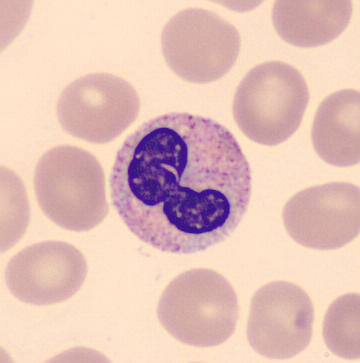Specimen: peripheral blood smear.
Morphological class: polymorphonuclear neutrophil.
Lineage: myeloid.